250×250. Bone marrow smear. MGG-stained:
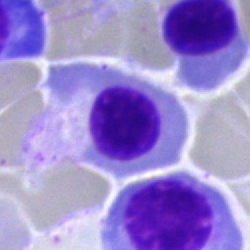

Nucleated red blood cell.